Bone marrow smear · 250 by 250 pixels.
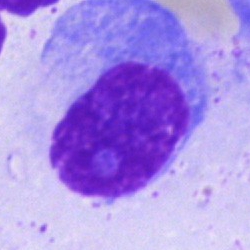Classification = plasmacyte.